Bone marrow aspirate smear.
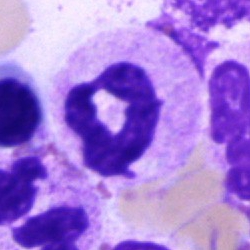The cell shown is a segmented neutrophil.